Bone marrow aspirate smear: 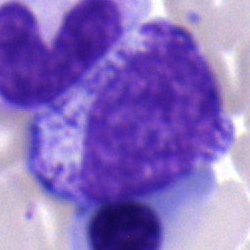

Specimen: bone marrow smear.
Morphological class: myelocyte.
Lineage: myeloid.